Peripheral blood smear:
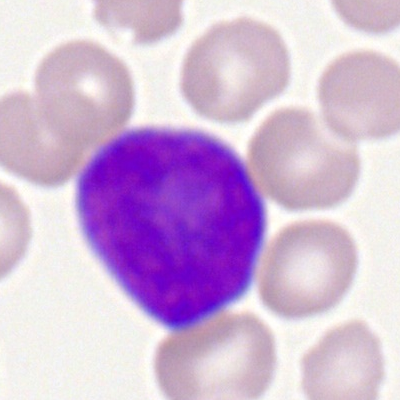 Specimen: peripheral blood smear.
Morphological class: myeloblast.
Lineage: myeloid.